Bone marrow aspirate smear: 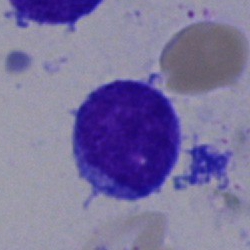

Q: What cell is this?
A: It is a blast.